Bone marrow smear; brightfield microscopy, 40× oil immersion:
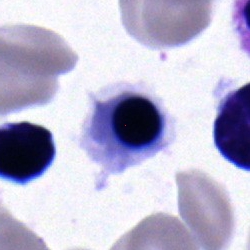

The cell is erythroblast.